Bone marrow smear. 250×250: 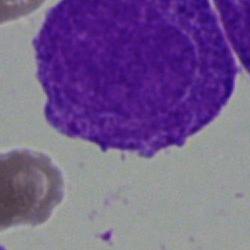The morphological class is blast.